Pappenheim-stained · bone marrow aspirate smear · field centered on one cell:
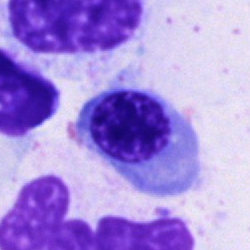

Impression → nucleated red blood cell.